Bone marrow smear · MGG-stained: 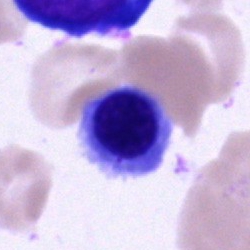

This is a nucleated red blood cell.